Pappenheim-stained; brightfield microscopy, 40× oil immersion; bone marrow smear.
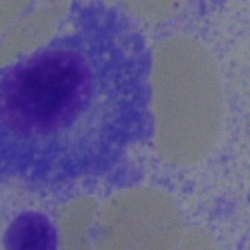

Specimen: bone marrow aspirate smear.
Cell: plasmacyte.